Bone marrow aspirate smear: 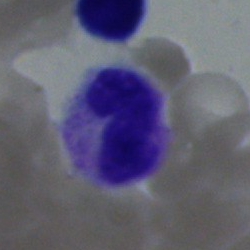 Specimen: bone marrow aspirate smear.
Morphological class: band neutrophil.
Lineage: myeloid.